Image size 250×250. Brightfield microscopy, 40× oil immersion. Bone marrow smear: 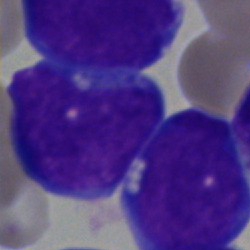
Classification — blast cell.